Cropped around one cell; bone marrow aspirate smear — 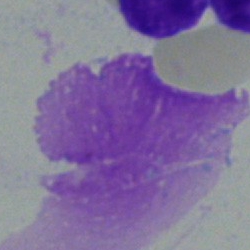
Artefact.